Single-cell crop · 360 by 363 pixels · peripheral blood smear: 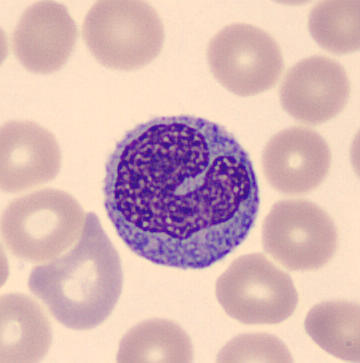The cell shown is a monocyte.